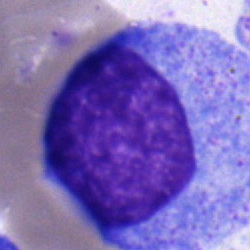

{"cell_type": "promyelocyte", "lineage": "myeloid"}